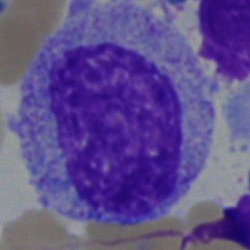

Classification — myelocyte.